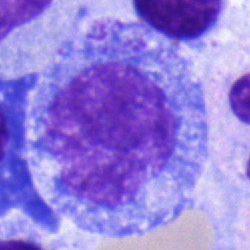
Bone marrow aspirate smear, cell at the center — promyelocyte.